Bone marrow aspirate smear — 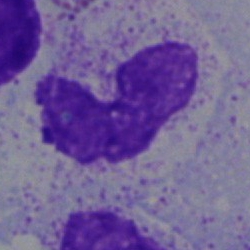
Classification = band neutrophil.